Bone marrow aspirate smear · May-Grünwald-Giemsa stain: 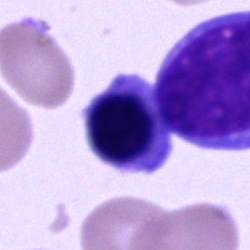Morphology → normoblast.